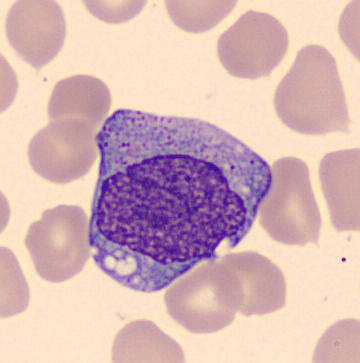Peripheral blood smear. Monocyte.